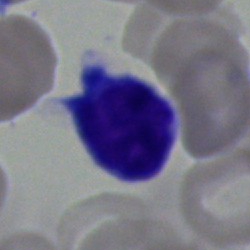 Morphology — lymphocyte.